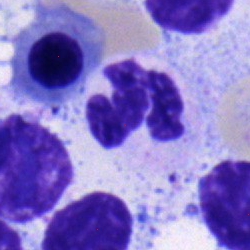 Specimen: bone marrow aspirate smear.
Cell type: segmented neutrophil.
Lineage: myeloid.